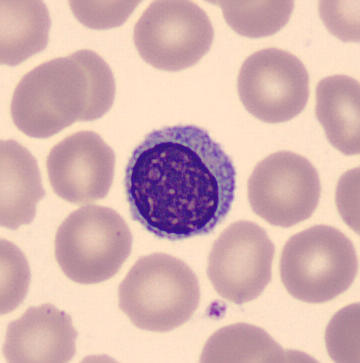
The cell shown is a lymphocyte.